Bone marrow aspirate smear. Brightfield, 40× oil-immersion objective: 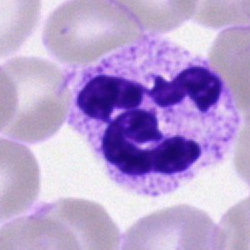The cell type is segmented neutrophil.